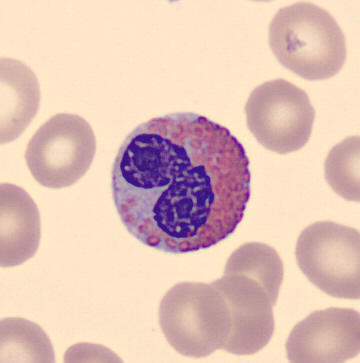 Image: Imaged on a CellaVision DM96 analyser. Peripheral blood smear. Single-cell crop.
Cell type = eosinophilic granulocyte.